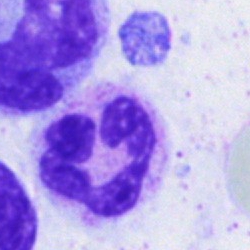 This is a segmented neutrophil.